Bone marrow smear: 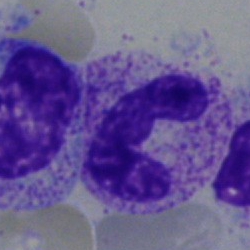Specimen: bone marrow smear.
Cell: band neutrophil.
Lineage: myeloid.